Bone marrow smear. Image size 250×250. Brightfield, 40× oil-immersion objective: 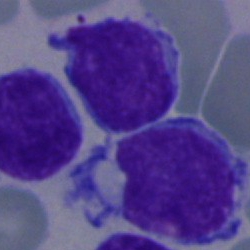Showing a lymphocyte.